Pappenheim-stained. Brightfield microscopy, 40× oil immersion. Bone marrow smear
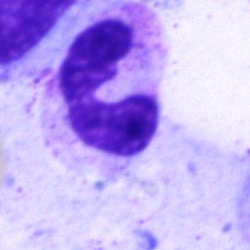Cell — polymorphonuclear neutrophil.